Bone marrow aspirate smear:
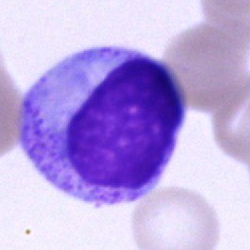

Myelocyte.